Bone marrow smear: 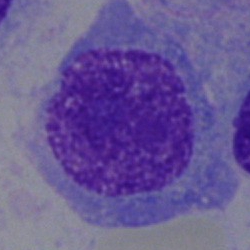 Q: What type of cell is this?
A: It is a plasma cell.